Bone marrow aspirate smear
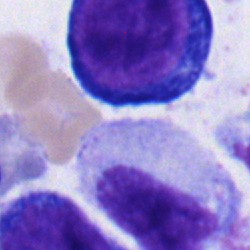
{"cell_type": "proerythroblast", "lineage": "erythroid"}